Bone marrow smear — 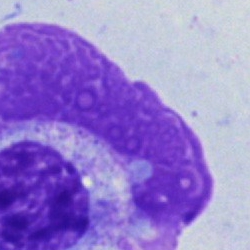
Cell type — artifact.